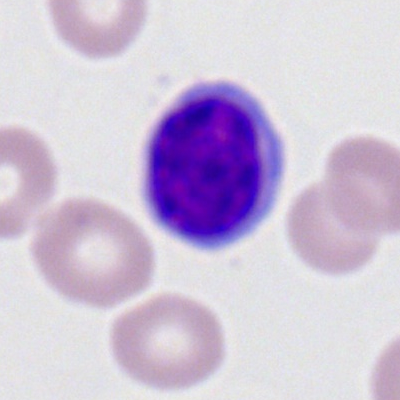

Q: What is the morphological classification of this cell?
A: A typical lymphocyte.